Bone marrow smear · field centered on one cell · MGG-stained — 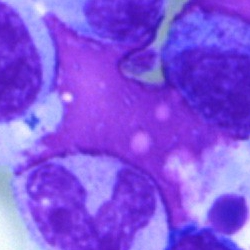

Cell at the center identified as an artefact.